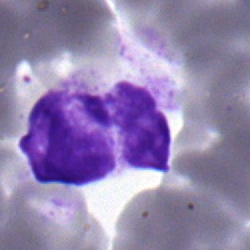
The cell shown is a segmented neutrophil.